Bone marrow smear:
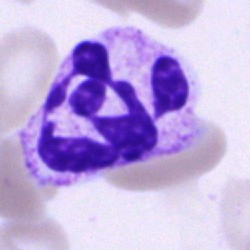
{"cell_type": "neutrophil (segmented)", "lineage": "myeloid"}